Single-cell crop · bone marrow smear: 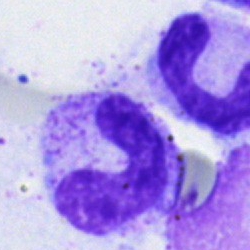

Morphology → band-form neutrophil.